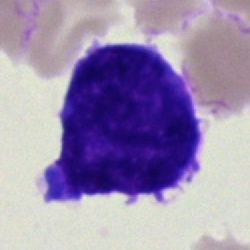

The cell is blast.